MGG-stained; brightfield, 40× oil-immersion objective; bone marrow aspirate smear:
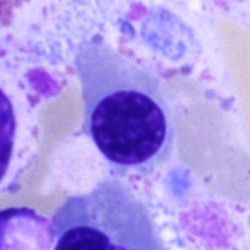Blast.